Peripheral blood smear. Cell of interest centered in the field. Image size 400×400: 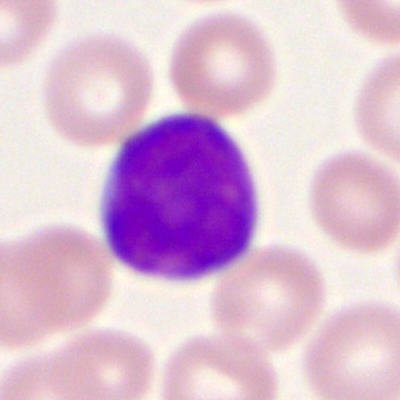
Morphology consistent with a myeloid blast.